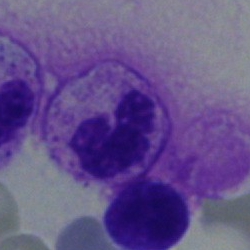
The cell is neutrophil (segmented).